Bone marrow smear. 40× objective, oil immersion:
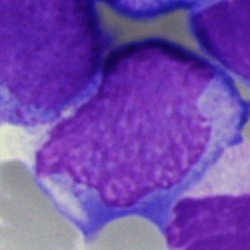{"cell_type": "blast cell"}